Brightfield, 100× oil-immersion objective · 400×400 · peripheral blood film.
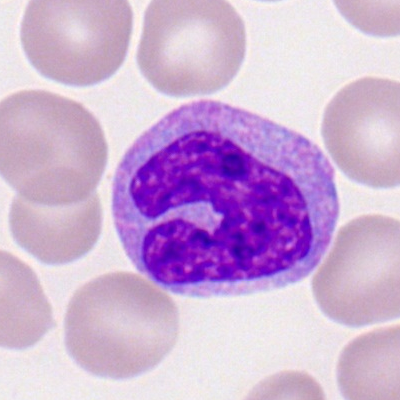This is a monocyte.